Bone marrow smear:
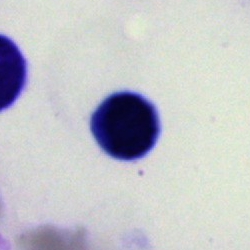 A lymphocyte.